May-Grünwald-Giemsa stain. Bone marrow aspirate smear.
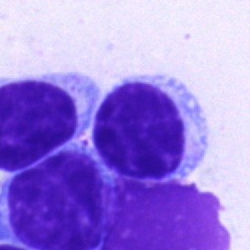
This is a lymphocyte.